Bone marrow smear.
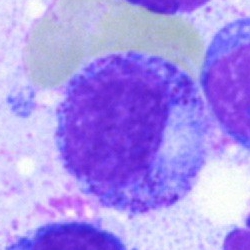
Showing a myelocyte.